Bone marrow smear. May-Grünwald-Giemsa/Pappenheim stain:
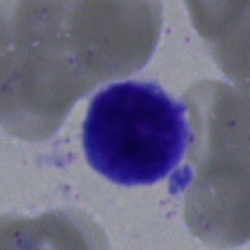A lymphocyte.